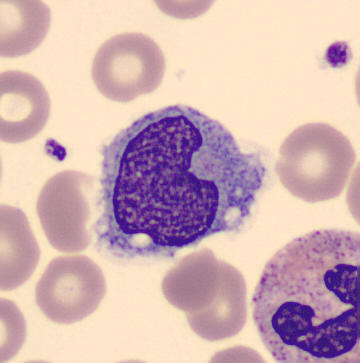
{"cell_type": "monocyte"}

Preparation: Peripheral blood smear.